Bone marrow smear
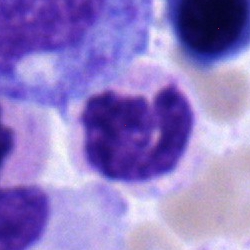

Q: What is the morphological classification of this cell?
A: Neutrophil (segmented).